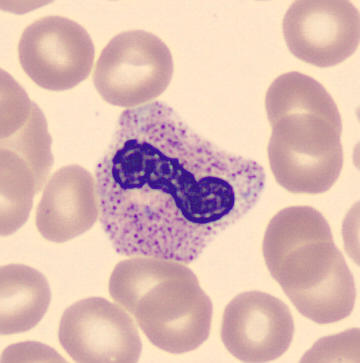

Preparation: 360×363 px · peripheral blood film.
Cell — band-form neutrophil.